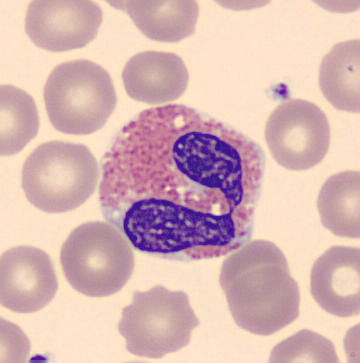 Peripheral blood film. 360 by 363 pixels. MGG stain.
Morphological class: eosinophil.